Bone marrow smear · 250 by 250 pixels
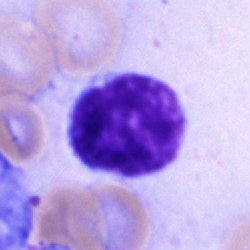
Cell type: lymphocyte.